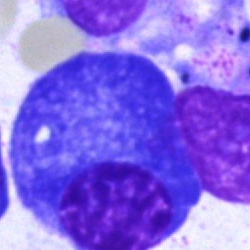

Specimen: bone marrow smear.
Cell type: plasmacyte.